Peripheral blood film; 400 by 400 pixels; cell of interest centered in the field: 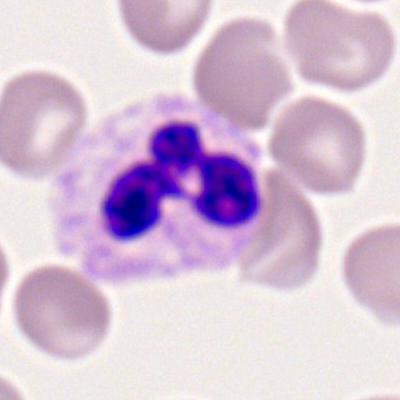Q: What is shown here?
A: Segmented neutrophil.